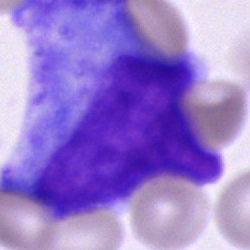This is a promyelocyte.